40× objective, oil immersion. Bone marrow aspirate smear: 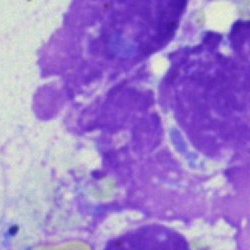Specimen: bone marrow aspirate smear.
Cell: artefact.